Bone marrow smear. 250 by 250 pixels. Field centered on one cell: 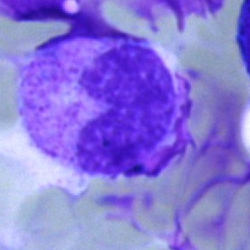
Q: What type of cell is this?
A: Neutrophil (band).